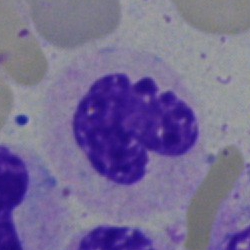 Single-cell crop from a bone marrow smear: segmented neutrophil.